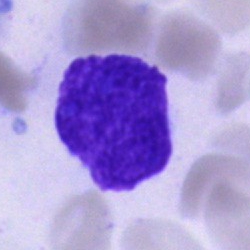
Artefact.